Bone marrow smear. Cropped around one cell.
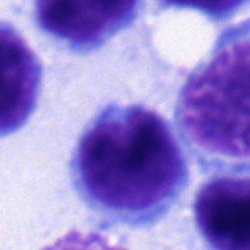Specimen: bone marrow smear.
Classification: lymphocyte.